Bone marrow smear. May-Grünwald-Giemsa/Pappenheim stain. 250 by 250 pixels
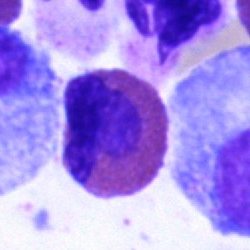 Q: What is the morphological classification of this cell?
A: It is an eosinophil.